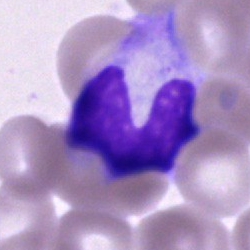
Morphology → unidentifiable cell.